Bone marrow aspirate smear; 250×250 px: 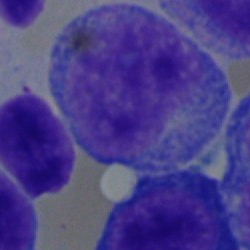
This is a blast.